Bone marrow smear:
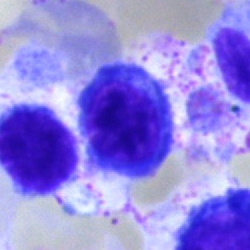
Specimen: bone marrow aspirate smear.
Classification: nucleated red blood cell.
Lineage: erythroid.